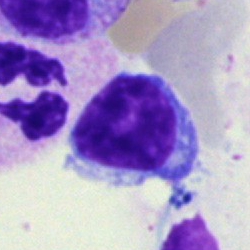
Classification — lymphocyte.